250 by 250 pixels; bone marrow smear:
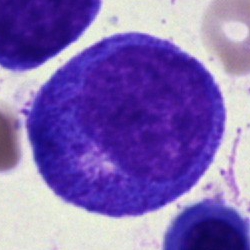
Q: What is the morphological classification of this cell?
A: A progranulocyte.